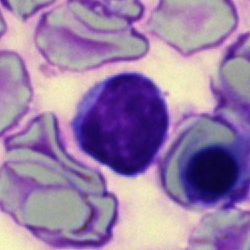The cell type is lymphocyte.